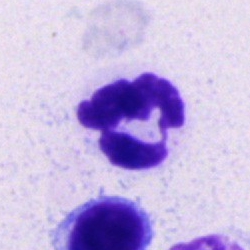Cell type — segmented neutrophil.